Bone marrow smear · image size 250×250.
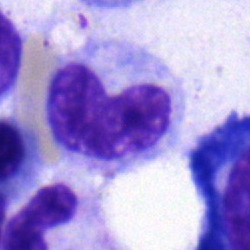Morphology — neutrophil (band).